Brightfield, 40× oil-immersion objective; bone marrow smear.
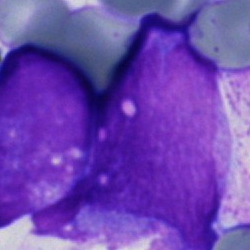
Cell at the center identified as a blast.